Peripheral blood film: 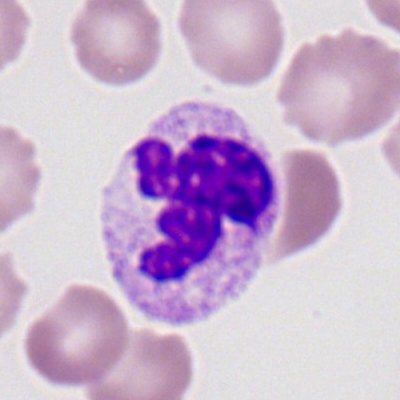Showing a segmented neutrophil.